Cropped around one cell. Peripheral blood smear. 100× oil immersion: 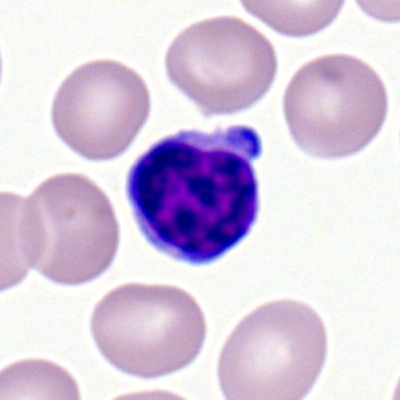Morphology consistent with a lymphocyte.